Bone marrow smear: 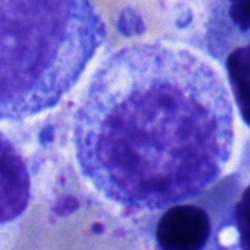
{"cell_type": "myelocyte", "lineage": "myeloid"}